Bone marrow aspirate smear:
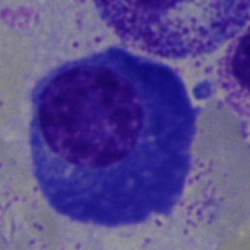

Morphological class: plasma cell.